Brightfield, 40× oil-immersion objective. 250×250. Bone marrow smear.
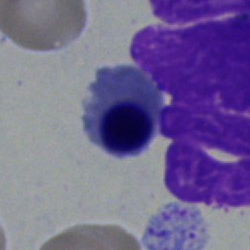The cell shown is an erythroblast.